Brightfield microscopy, 40× oil immersion · bone marrow aspirate smear:
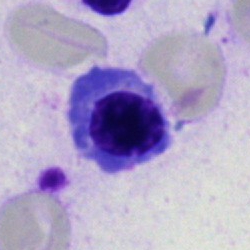 Morphology — normoblast.